Cropped around one cell; bone marrow smear: 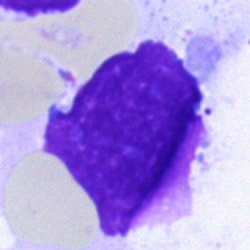{"cell_type": "artifact"}